Bone marrow aspirate smear · image size 250×250 — 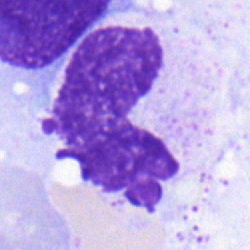 Specimen: bone marrow aspirate smear.
Morphological class: band neutrophil.